Image size 250×250 · bone marrow smear:
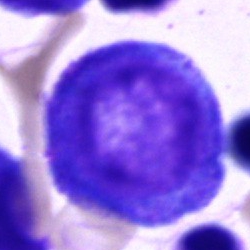

Showing a progranulocyte.